Brightfield microscopy, 40× oil immersion · bone marrow smear — 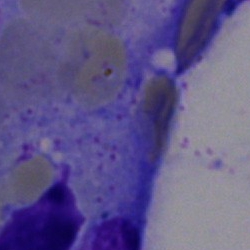Impression → artifact.